Bone marrow aspirate smear; MGG-stained; cell of interest centered in the field.
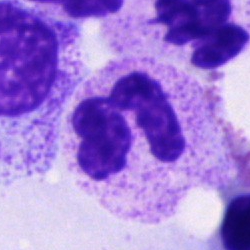

Morphology consistent with a segmented neutrophil.